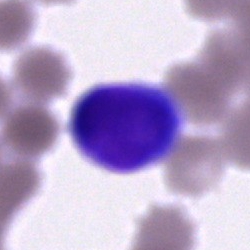Bone marrow aspirate smear, cell at the center — artefact.